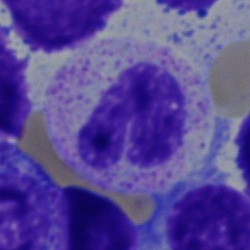 Morphological class = band neutrophil.